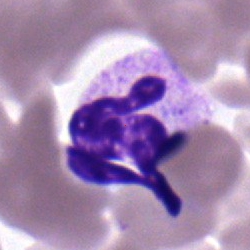
{"cell_type": "segmented neutrophil", "lineage": "myeloid"}